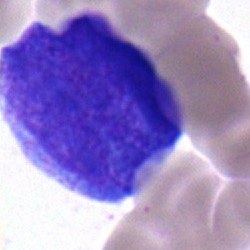

A blast on a bone marrow smear.